Pappenheim-stained. Bone marrow smear — 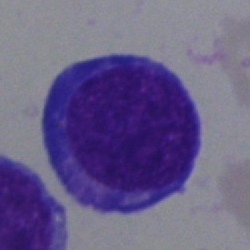

Showing a blast.